Peripheral blood film — 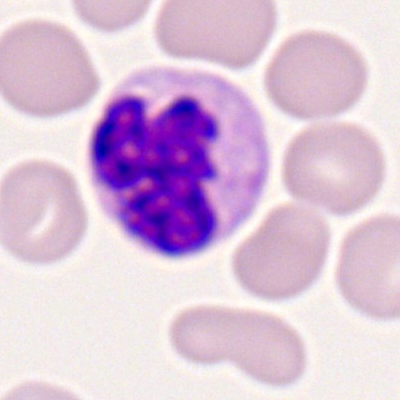This is a segmented neutrophil.